Bone marrow smear: 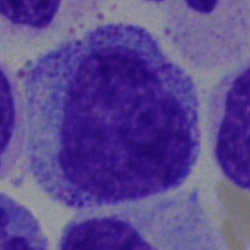

The classification is promyelocyte.